Cell of interest centered in the field. Bone marrow aspirate smear:
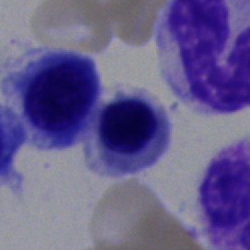An erythroblast.